Bone marrow smear
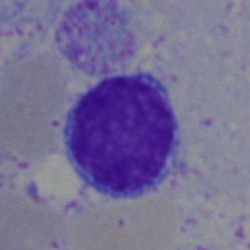Q: What is the morphological classification of this cell?
A: Lymphocyte.